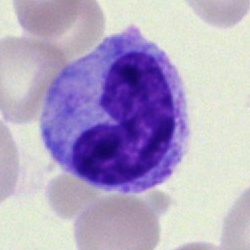

Cell type = monocyte.